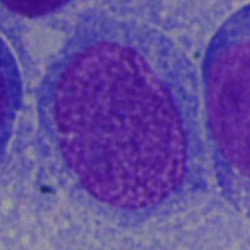 Classification = blast.